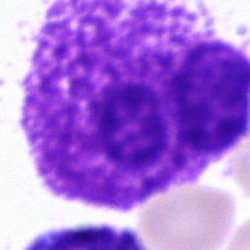

An artifact on a bone marrow smear.